40× objective, oil immersion · bone marrow aspirate smear.
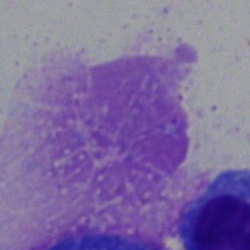

Impression — artifact.